Peripheral blood film: 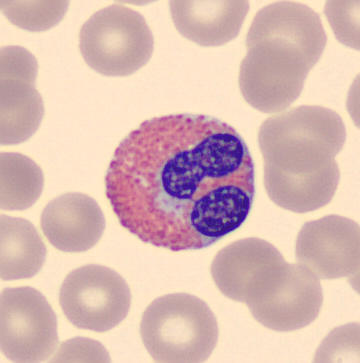{"cell_type": "eosinophil", "lineage": "myeloid"}